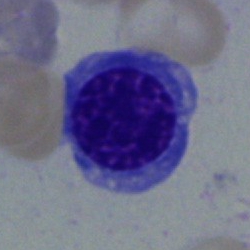

Morphology consistent with a nucleated red blood cell.